MGG-stained; field centered on one cell; bone marrow aspirate smear
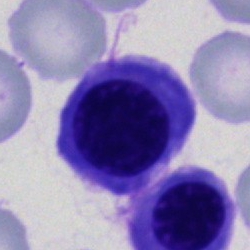

An erythroblast.